Bone marrow smear: 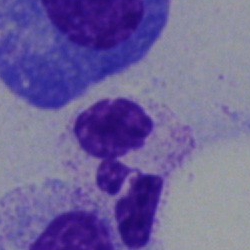

Q: What is the morphological classification of this cell?
A: Neutrophil (segmented).